Bone marrow smear: 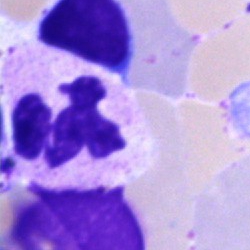{"cell_type": "segmented neutrophil", "lineage": "myeloid"}